Bone marrow smear
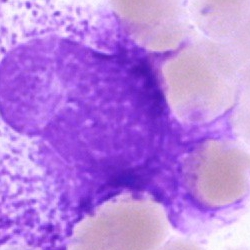

{"cell_type": "artifact"}